May-Grünwald-Giemsa stain. Bone marrow aspirate smear — 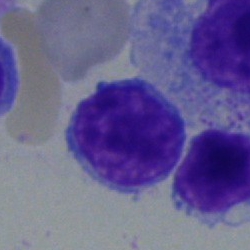
Showing a lymphocyte.